40× objective, oil immersion · bone marrow aspirate smear.
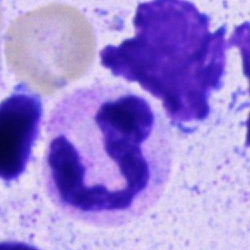
Polymorphonuclear neutrophil.